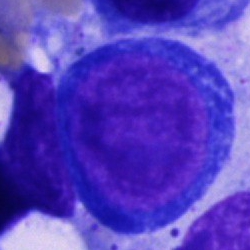
Q: Identify the cell.
A: A proerythroblast.